Peripheral blood smear.
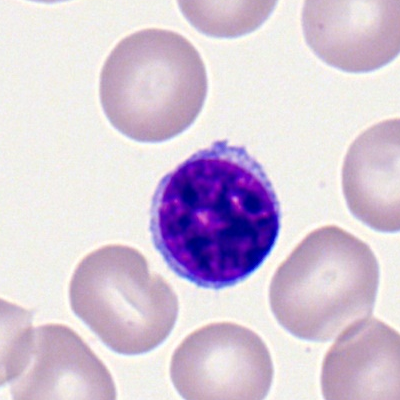
A typical lymphocyte.